Pappenheim-stained · single-cell crop · bone marrow aspirate smear.
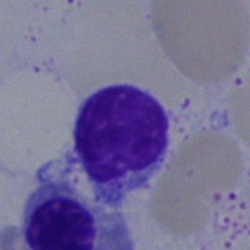

Lymphocyte.